Bone marrow aspirate smear
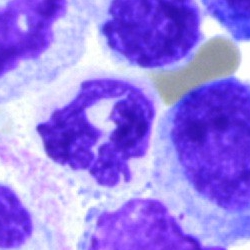Q: What type of cell is this?
A: It is a segmented neutrophil.